Bone marrow smear
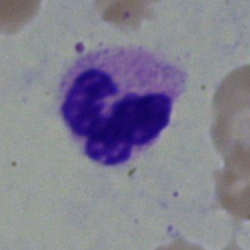
The cell type is polymorphonuclear neutrophil.